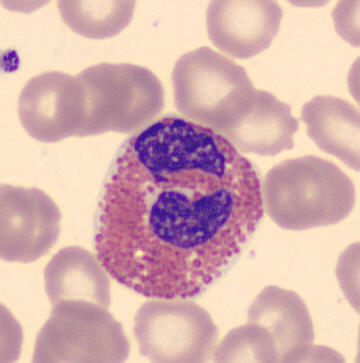 Specimen: peripheral blood smear.
Classification: eosinophilic granulocyte.
Lineage: myeloid. 360×363; CellaVision DM96.